Bone marrow smear — 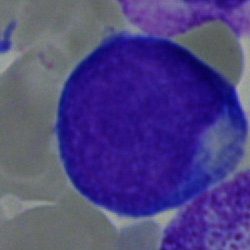
Specimen: bone marrow aspirate smear.
Cell type: pronormoblast.
Lineage: erythroid.